Bone marrow smear
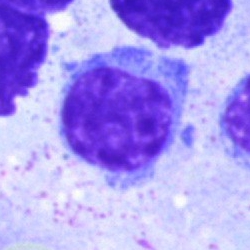
This is a lymphocyte.